Bone marrow smear:
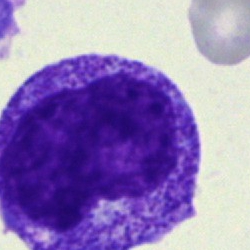
{"cell_type": "metamyelocyte"}